Bone marrow aspirate smear: 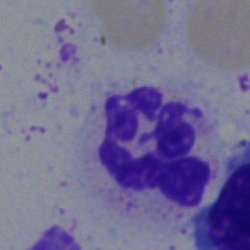

Cell — neutrophil (segmented).